Peripheral blood smear
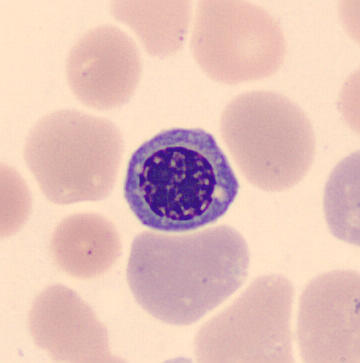 Cell — nucleated red cell.